Bone marrow smear; MGG-stained
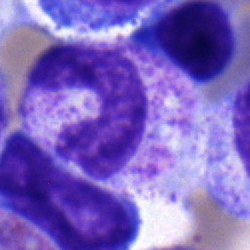

This is a band neutrophil.